Pappenheim-stained; cell of interest centered in the field; bone marrow smear:
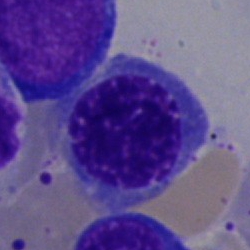Specimen: bone marrow aspirate smear.
Classification: normoblast.
Lineage: erythroid.